Bone marrow aspirate smear; May-Grünwald-Giemsa stain — 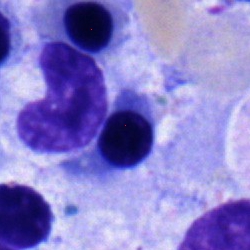
{"cell_type": "erythroblast"}